Bone marrow aspirate smear:
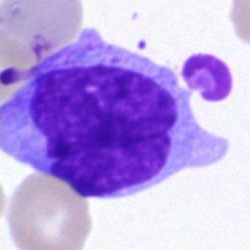A monocyte.